MGG-stained. Bone marrow smear — 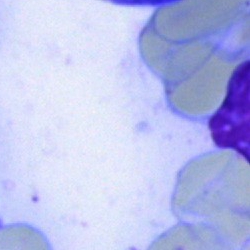
The cell type is artefact.